40× objective, oil immersion. Bone marrow aspirate smear.
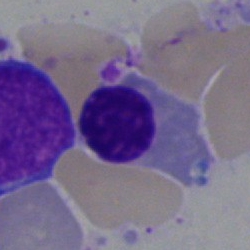
{"cell_type": "normoblast", "lineage": "erythroid"}